Peripheral blood smear
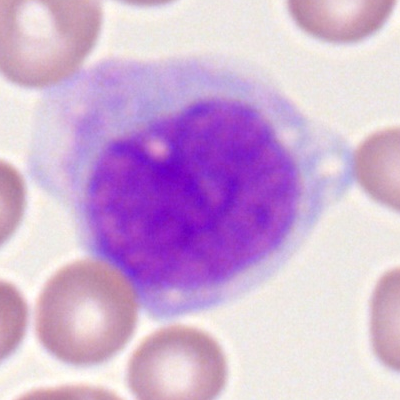 Q: What is the morphological classification of this cell?
A: A myeloblast.